Bone marrow smear
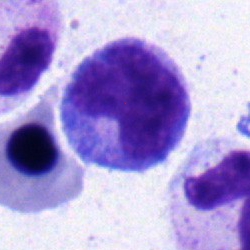Morphology consistent with a monocyte.